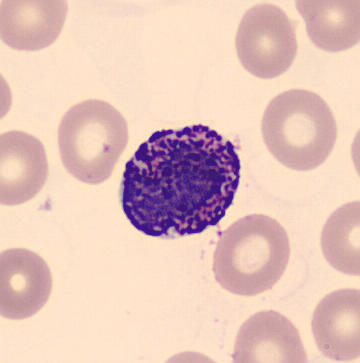
Peripheral blood smear.

Basophilic granulocyte.